May-Grünwald-Giemsa stain; bone marrow aspirate smear.
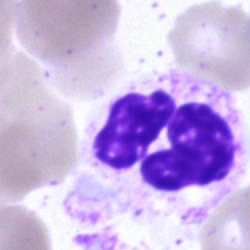

The classification is neutrophil (segmented).